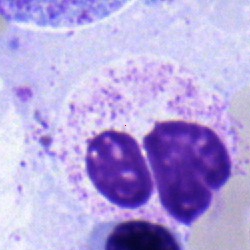Morphological class — segmented neutrophil.